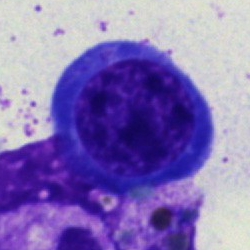Showing a plasmacyte.